Bone marrow smear
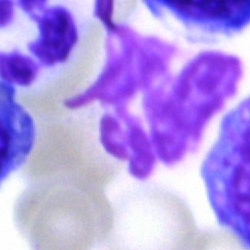Q: What is shown here?
A: It is an artefact.